Cell of interest centered in the field. Bone marrow smear — 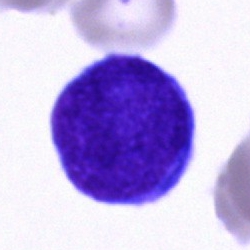Morphology — blast.